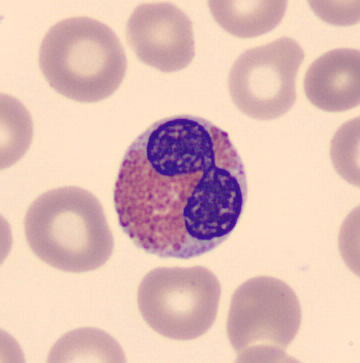
The cell shown is an eosinophil.
Peripheral blood smear.